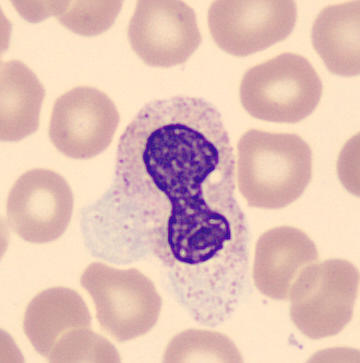
Classification = band-form neutrophil.
Field centered on one cell. Peripheral blood film.